Single-cell crop · bone marrow aspirate smear.
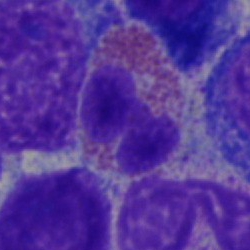
The cell shown is an eosinophil.